Image size 250×250 · bone marrow aspirate smear: 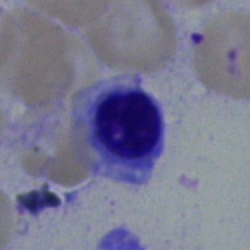Showing a nucleated red blood cell.